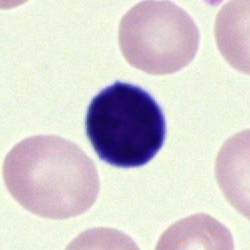

Q: What is shown here?
A: An artifact.